Bone marrow smear.
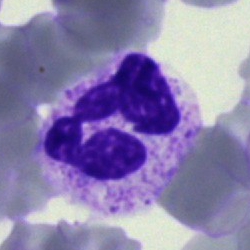The cell is polymorphonuclear neutrophil.